Brightfield microscopy, 40× oil immersion; bone marrow smear; MGG-stained: 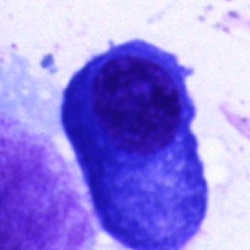

Specimen: bone marrow smear.
Classification: plasmacyte.
Lineage: lymphoid.